250×250 px. Brightfield microscopy, 40× oil immersion. Bone marrow aspirate smear — 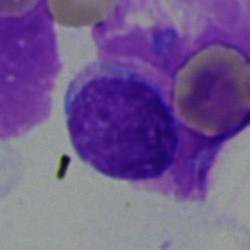 Classification: lymphocyte.